Bone marrow smear:
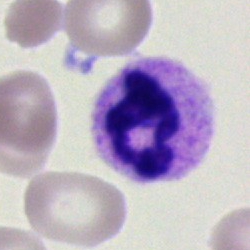
Q: Which cell type is shown here?
A: It is a polymorphonuclear neutrophil.